Bone marrow aspirate smear
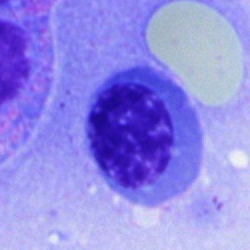
Showing a nucleated red cell.